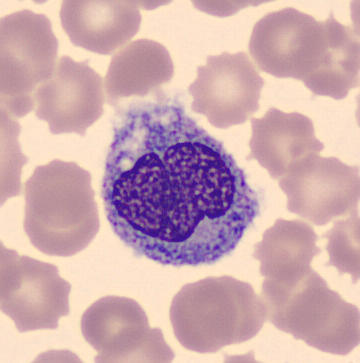 Monocyte.